Bone marrow smear · single-cell crop
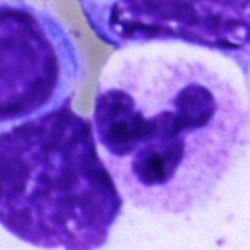
Q: Identify the cell.
A: A neutrophil (segmented).